Image size 250×250; bone marrow smear — 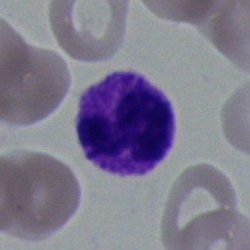 The cell shown is a neutrophil (segmented).